Peripheral blood film
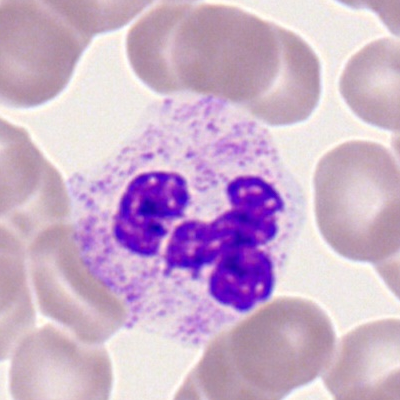
This is a segmented neutrophil.